Cell of interest centered in the field · bone marrow smear.
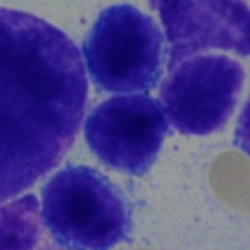Morphology consistent with a lymphocyte.